Peripheral blood smear.
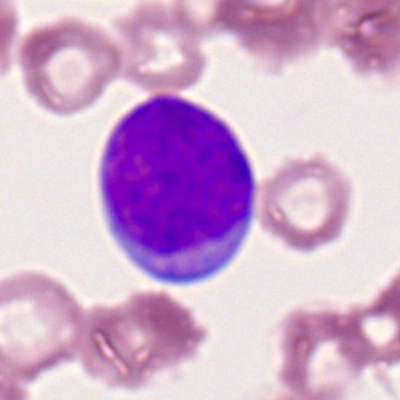 Q: What is the morphological classification of this cell?
A: It is a myeloblast.